Single-cell crop · 40× objective, oil immersion · bone marrow aspirate smear
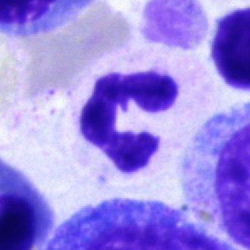 Morphology — neutrophil (segmented).